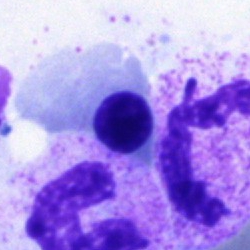 Morphological class = nucleated red blood cell.